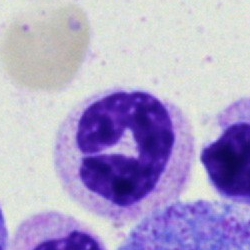

Impression → neutrophil (segmented).